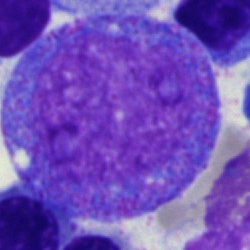
Single-cell crop from a bone marrow smear: progranulocyte.